Bone marrow smear — 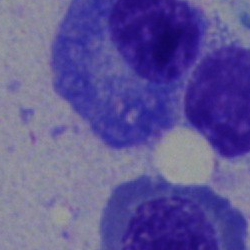

Specimen: bone marrow aspirate smear.
Cell type: plasma cell.
Lineage: lymphoid.